Bone marrow smear · cropped around one cell:
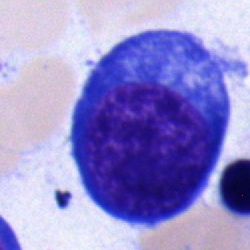

Pronormoblast.